40× objective, oil immersion. Bone marrow smear. May-Grünwald-Giemsa/Pappenheim stain
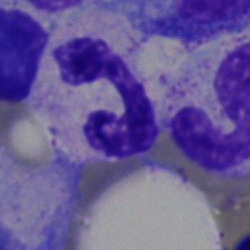
Q: What cell is this?
A: A polymorphonuclear neutrophil.